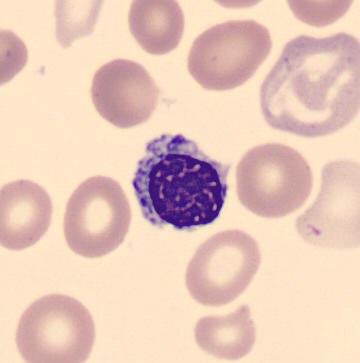Morphology → normoblast.